Bone marrow aspirate smear — 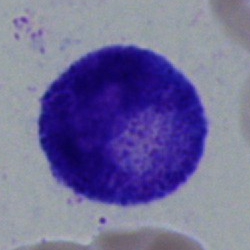

The cell shown is a progranulocyte.